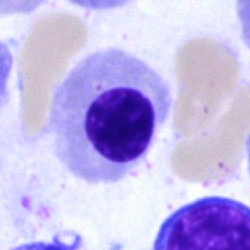Cell type — erythroblast.